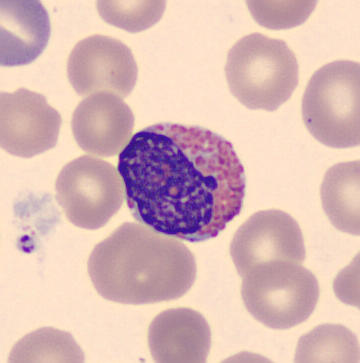Cell type = eosinophilic granulocyte.